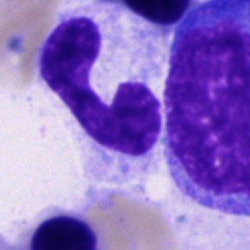Cell type: neutrophil (band).